Peripheral blood smear — 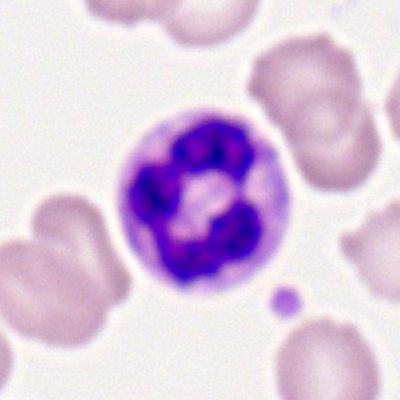
Q: What is the morphological classification of this cell?
A: Neutrophil (segmented).